Bone marrow smear.
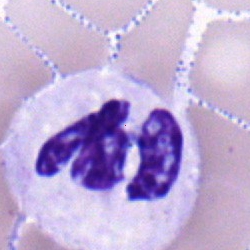
Specimen: bone marrow aspirate smear.
Morphological class: segmented neutrophil.